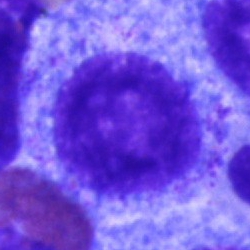
Bone marrow smear showing a promyelocyte.